Peripheral blood smear.
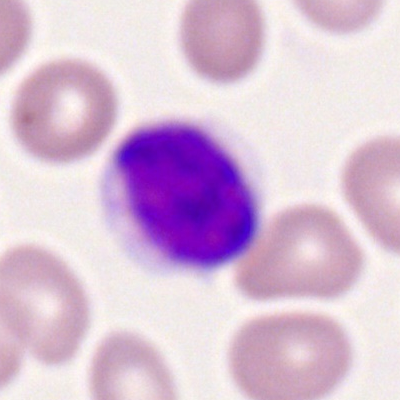Lymphocyte.